Cropped around one cell · bone marrow smear: 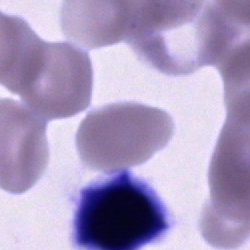Morphology — unidentifiable cell.